Bone marrow aspirate smear. MGG-stained:
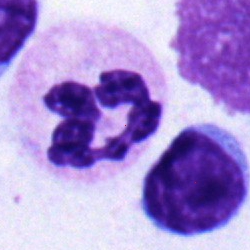
Morphology consistent with a segmented neutrophil.